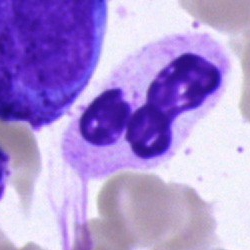
Morphology consistent with a segmented neutrophil.